Bone marrow smear
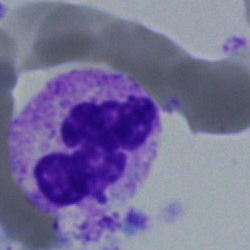 A segmented neutrophil.